Bone marrow aspirate smear · May-Grünwald-Giemsa/Pappenheim stain:
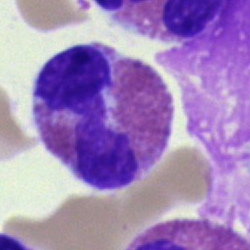 The morphological class is eosinophil.